Bone marrow aspirate smear · single-cell crop
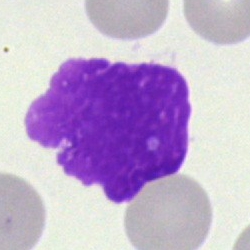
Classification = artifact.